250×250 px · bone marrow smear: 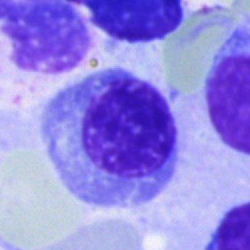
Cell type = erythroblast.